250 by 250 pixels. Bone marrow aspirate smear:
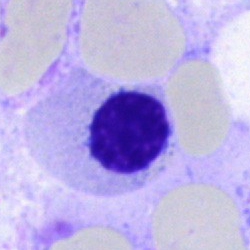

Cell: normoblast.